Bone marrow aspirate smear.
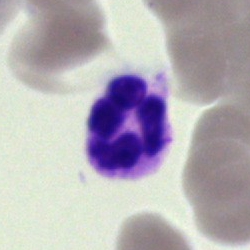 The classification is segmented neutrophil.